Bone marrow smear:
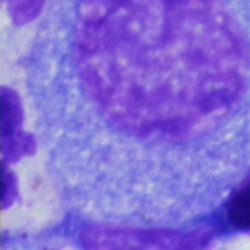

A promyelocyte.